Peripheral blood film. Romanowsky-stained
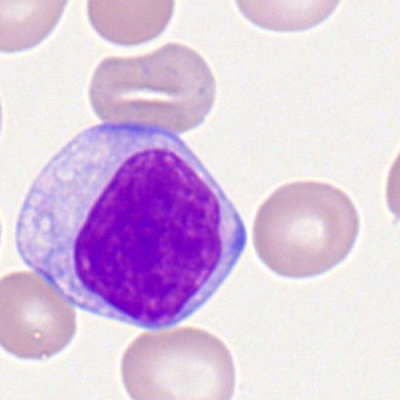

This is a lymphocyte.